Bone marrow aspirate smear:
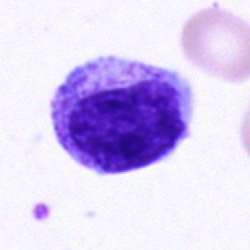 Impression — myelocyte.